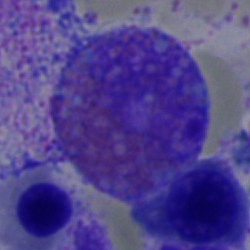

Morphological class — eosinophil.